Bone marrow aspirate smear.
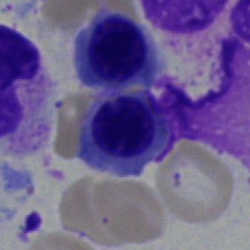 Specimen: bone marrow aspirate smear.
Morphological class: normoblast.